Bone marrow aspirate smear · Pappenheim-stained
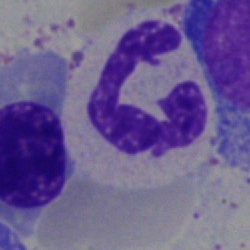
Impression → neutrophil (segmented).